Bone marrow smear.
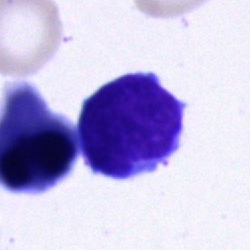

Cell: lymphocyte.